Bone marrow aspirate smear:
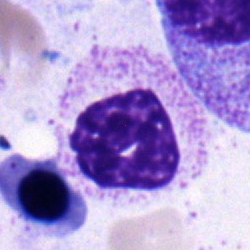
Morphology → band-form neutrophil.